Brightfield, 40× oil-immersion objective · cell of interest centered in the field · bone marrow aspirate smear.
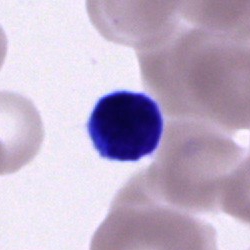

Morphology consistent with an unidentifiable cell.